Bone marrow aspirate smear · 250×250 px · single-cell crop — 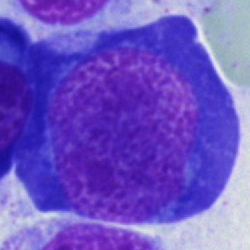
The cell shown is a progranulocyte.